Pappenheim-stained. Brightfield, 40× oil-immersion objective. Bone marrow aspirate smear:
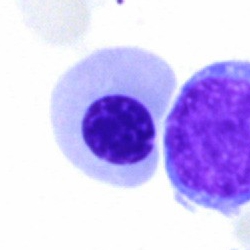 Showing an erythroblast.